Bone marrow aspirate smear. Image size 250×250:
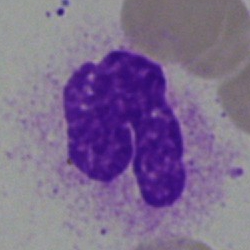 Morphology consistent with an artifact.